Bone marrow smear — 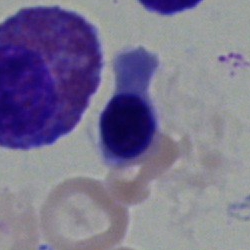 Classification: nucleated red cell.